Bone marrow aspirate smear; image size 250×250
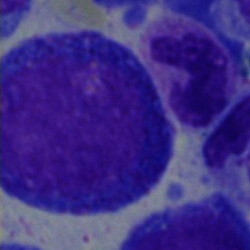
Impression → proerythroblast.